Bone marrow smear
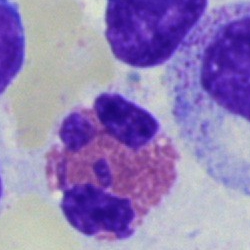 Specimen: bone marrow aspirate smear.
Morphological class: eosinophilic granulocyte.